Cropped around one cell; bone marrow smear:
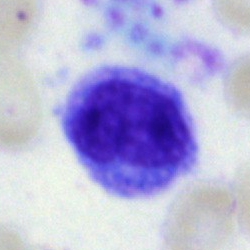{"cell_type": "monocyte", "lineage": "myeloid"}